Bone marrow smear; 250×250 px; cropped around one cell
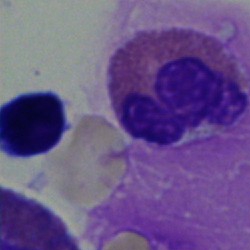
Specimen: bone marrow aspirate smear.
Classification: eosinophil.
Lineage: myeloid.